Brightfield microscopy, 40× oil immersion; bone marrow aspirate smear.
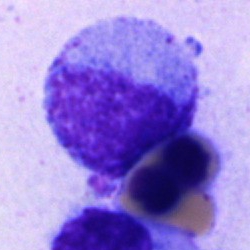

The cell shown is a promyelocyte.